Bone marrow aspirate smear:
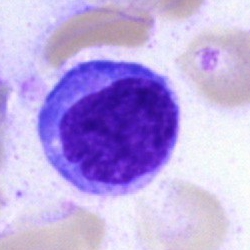 {"cell_type": "lymphocyte", "lineage": "lymphoid"}